Cell of interest centered in the field. Bone marrow aspirate smear — 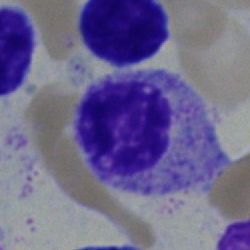 A myelocyte.